Bone marrow aspirate smear.
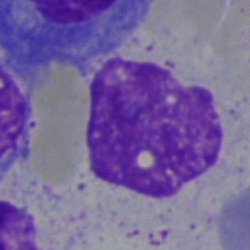Q: What is shown here?
A: It is an artifact.